Bone marrow smear; 250 by 250 pixels — 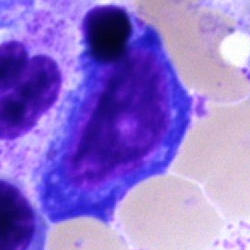

Impression — proerythroblast.